Peripheral blood smear. Single-cell crop: 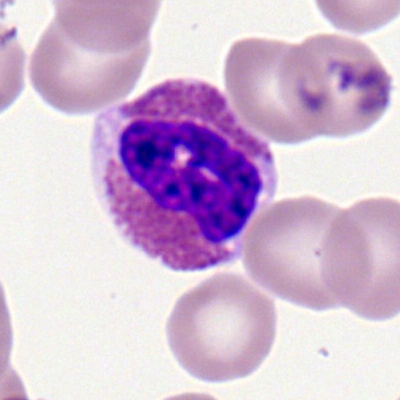
Specimen: peripheral blood smear.
Cell type: eosinophil.